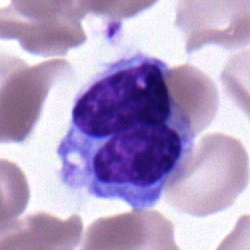Impression — monocyte.